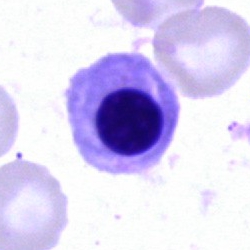Cell type = normoblast.